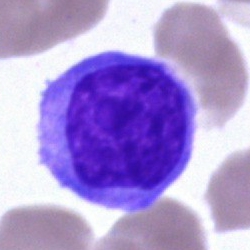Morphology → blast cell.